Bone marrow smear:
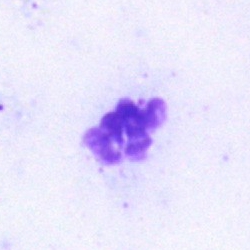 The cell type is artifact.